Cell of interest centered in the field; bone marrow smear — 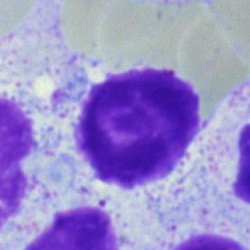 Specimen: bone marrow aspirate smear.
Classification: artifact.